Bone marrow aspirate smear. May-Grünwald-Giemsa stain:
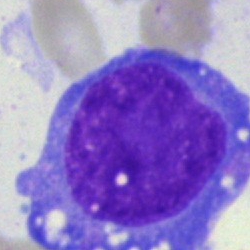

Specimen: bone marrow aspirate smear.
Cell type: blast.